Bone marrow aspirate smear — 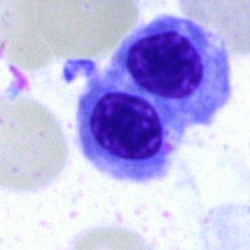 Q: What type of cell is this?
A: This is a nucleated red cell.